Bone marrow aspirate smear. Cropped around one cell: 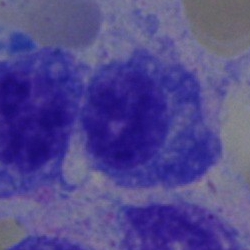 Q: Which cell type is shown here?
A: A plasma cell.